Single-cell crop · peripheral blood smear: 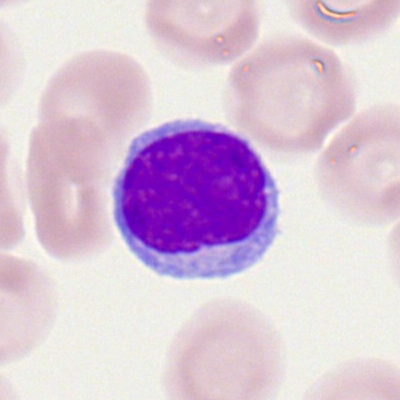Showing a typical lymphocyte.